Bone marrow smear. 250 by 250 pixels:
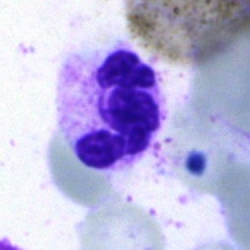Cell type — neutrophil (segmented).